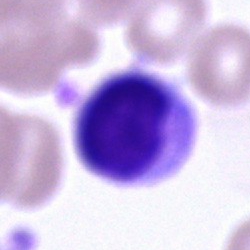Morphological class — unidentifiable cell.